400×400 px. Peripheral blood smear — 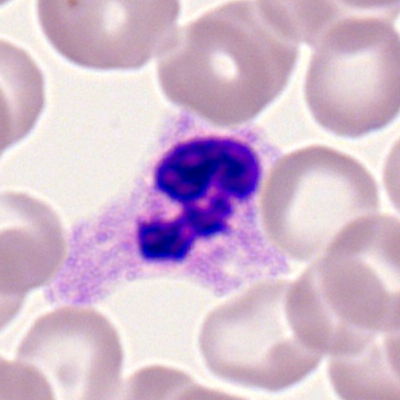 A neutrophil (segmented).